Bone marrow smear.
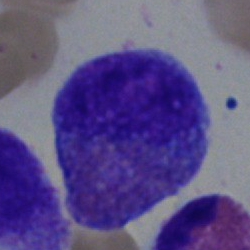Q: What is the morphological classification of this cell?
A: This is an eosinophil.